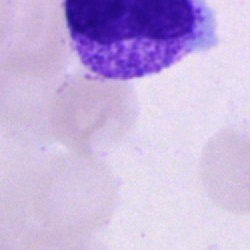 Cell = unidentifiable cell.